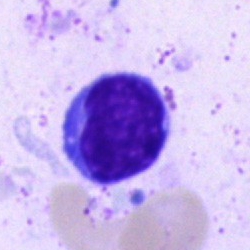Q: Which cell type is shown here?
A: Lymphocyte.